Brightfield, 40× oil-immersion objective. Bone marrow aspirate smear
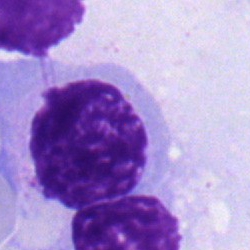This is a lymphocyte.